Bone marrow smear — 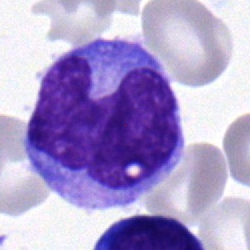 Q: What is the morphological classification of this cell?
A: A monocyte.